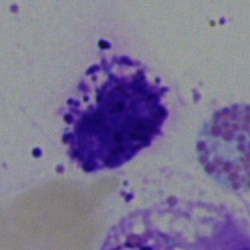 Specimen: bone marrow aspirate smear.
Classification: basophil.
Lineage: myeloid.